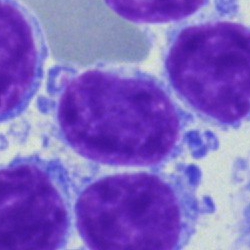 The morphological class is lymphocyte.